May-Grünwald-Giemsa/Pappenheim stain; bone marrow aspirate smear: 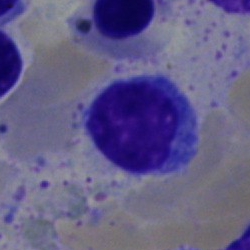
This is a lymphocyte.